Pappenheim-stained; bone marrow smear:
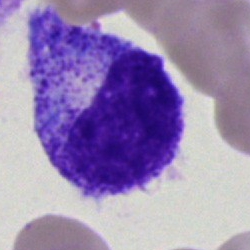

The cell shown is a metamyelocyte.